Bone marrow aspirate smear
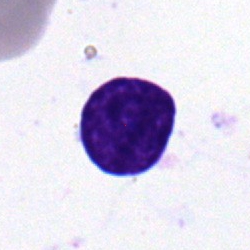

A lymphocyte.